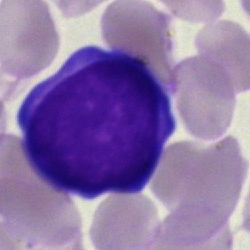Showing a blast.